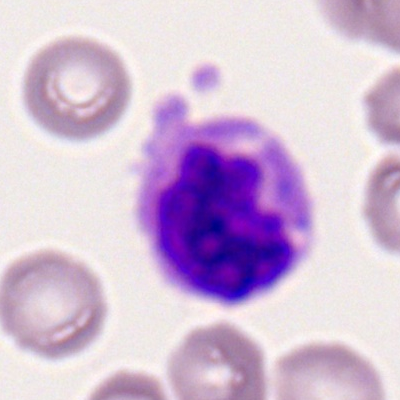
Specimen: peripheral blood smear.
Classification: monocyte.
Lineage: myeloid.